Bone marrow aspirate smear: 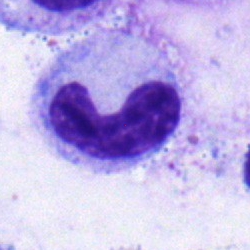 Morphology — band neutrophil.